Bone marrow aspirate smear
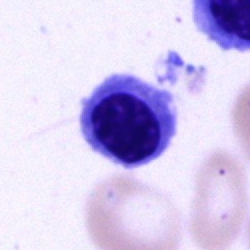The cell shown is an erythroblast.